Peripheral blood smear.
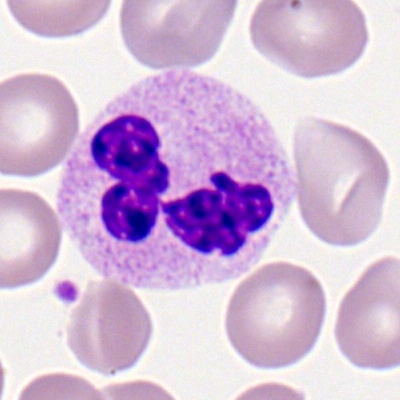Cell: neutrophil (segmented).